Field centered on one cell. Bone marrow smear. 250 by 250 pixels: 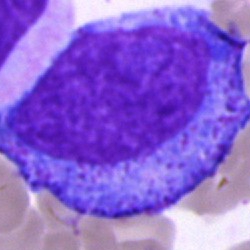 Q: What type of cell is this?
A: A progranulocyte.